Bone marrow smear — 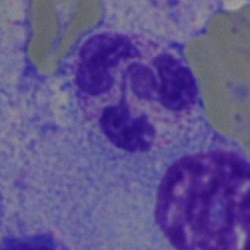 Impression — polymorphonuclear neutrophil.